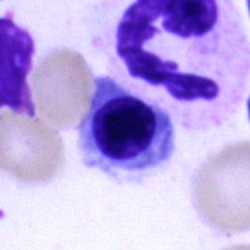
Q: Identify the cell.
A: It is a nucleated red blood cell.